Bone marrow smear · May-Grünwald-Giemsa stain · cropped around one cell — 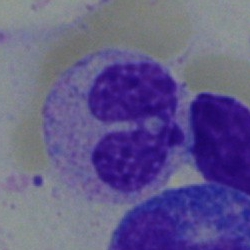

Q: Identify the cell.
A: This is a segmented neutrophil.